Bone marrow aspirate smear. Cropped around one cell — 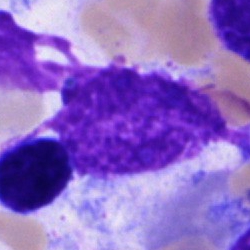Morphology → artefact.